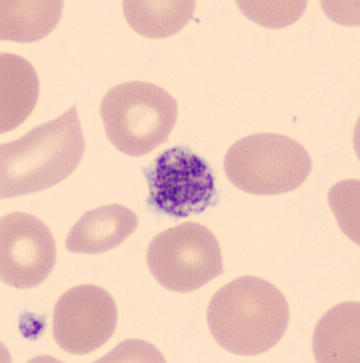

Q: What is shown here?
A: It is a thrombocyte.
Acquisition: Peripheral blood film.